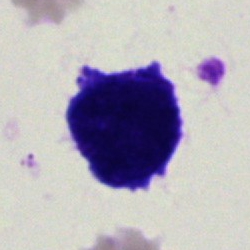
Blast.